Brightfield microscopy, 40× oil immersion · bone marrow aspirate smear
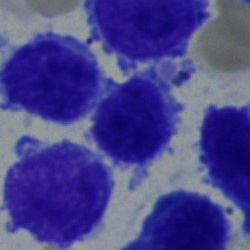 Morphology — lymphocyte.